Peripheral blood smear. Romanowsky-type stain
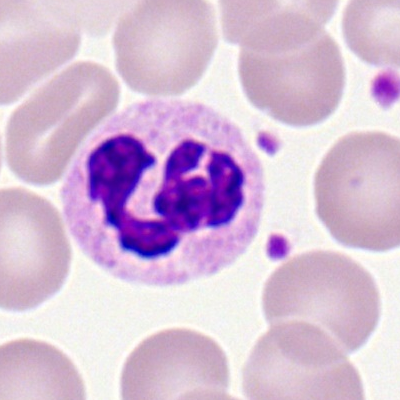
The morphological class is segmented neutrophil.